Bone marrow aspirate smear · cropped around one cell.
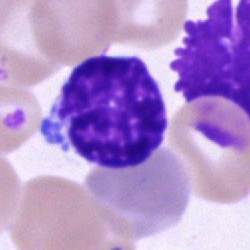

The cell shown is a lymphocyte.